360×363 · peripheral blood film · MGG-stained — 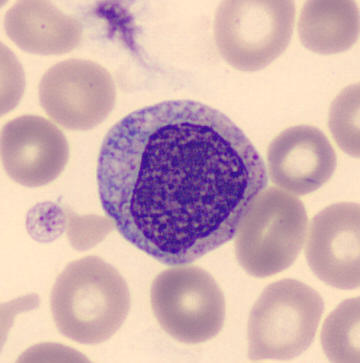

A progranulocyte.